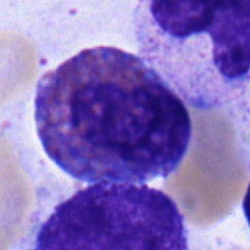

Q: Which cell type is shown here?
A: It is an eosinophilic granulocyte.